Bone marrow smear
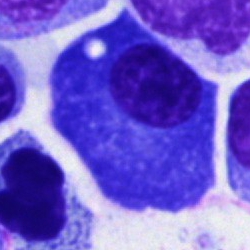

Q: What cell is this?
A: Plasma cell.